40× oil immersion. Bone marrow aspirate smear. Field centered on one cell — 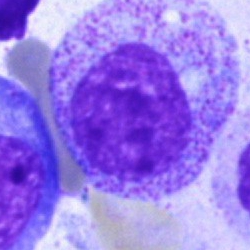

Showing a myelocyte.